250×250. Bone marrow smear: 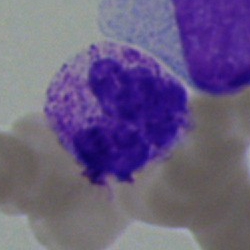
A segmented neutrophil.